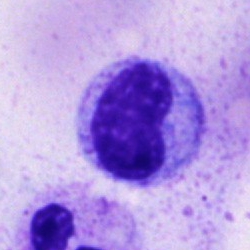

This is a metamyelocyte.